Bone marrow smear
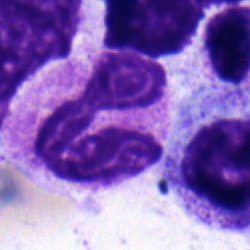
This is a polymorphonuclear neutrophil.